Bone marrow aspirate smear:
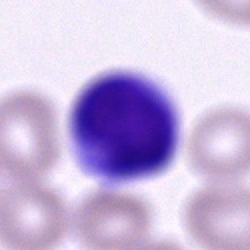{"cell_type": "unidentifiable cell"}